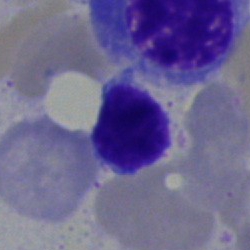

Morphological class: lymphocyte.